Bone marrow aspirate smear; MGG-stained
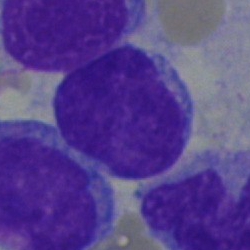 {"cell_type": "blast cell"}